Bone marrow aspirate smear — 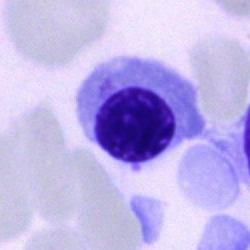Cell type — normoblast.